Field centered on one cell. Peripheral blood film
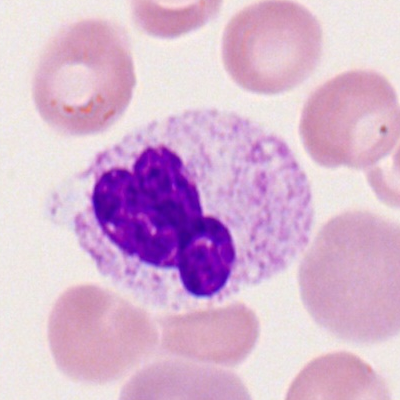
Q: What is the morphological classification of this cell?
A: Segmented neutrophil.